Bone marrow smear — 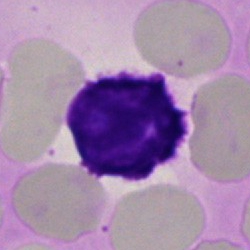
Cell: artifact.